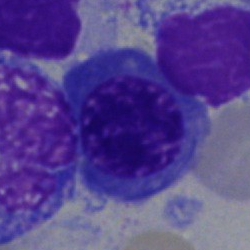 Classification = erythroblast.